Peripheral blood film.
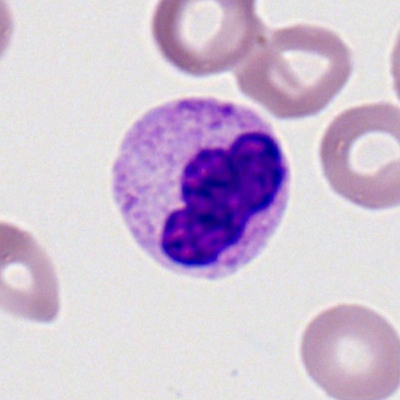This is a neutrophil (segmented).